Peripheral blood smear; May-Grünwald-Giemsa-stained.
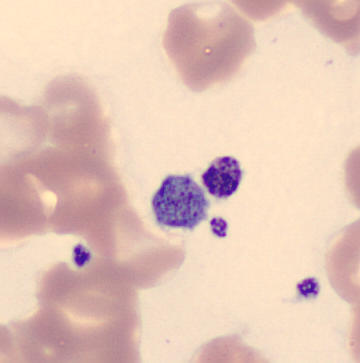
Specimen: peripheral blood smear.
Classification: thrombocyte.